Field centered on one cell. Bone marrow aspirate smear.
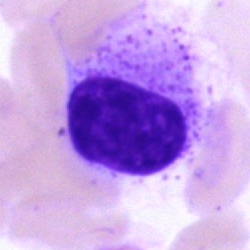 {"cell_type": "artefact"}